May-Grünwald-Giemsa/Pappenheim stain. Bone marrow smear. Field centered on one cell
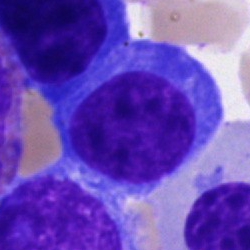

Showing an immature lymphocyte.